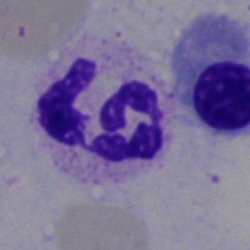Classification = polymorphonuclear neutrophil.